Bone marrow aspirate smear.
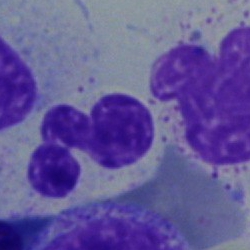

Specimen: bone marrow aspirate smear.
Cell type: neutrophil (segmented).